Bone marrow aspirate smear
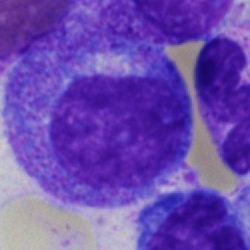 A promyelocyte.